Bone marrow aspirate smear — 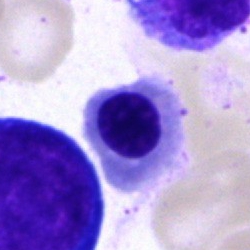

Morphology → nucleated red blood cell.